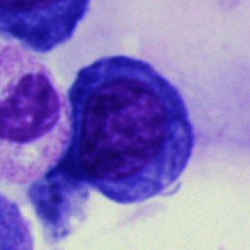The cell shown is an artefact.